40× oil immersion. Bone marrow aspirate smear
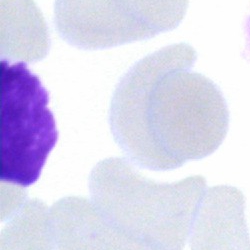
Q: What cell is this?
A: An unidentifiable cell.